Bone marrow smear.
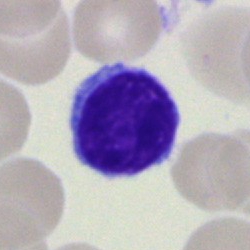

Specimen: bone marrow smear.
Morphological class: lymphocyte.